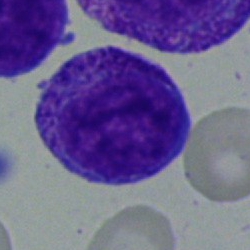
The morphological class is myelocyte.